Bone marrow smear — 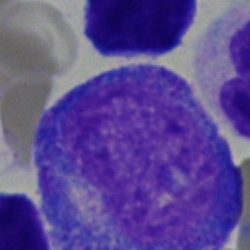

Cell type — progranulocyte.